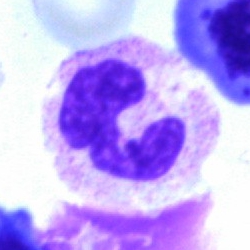

A polymorphonuclear neutrophil.